Bone marrow aspirate smear; 40× objective, oil immersion: 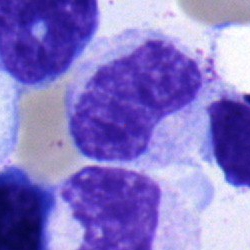

Morphology consistent with a metamyelocyte.